Bone marrow smear · brightfield microscopy, 40× oil immersion
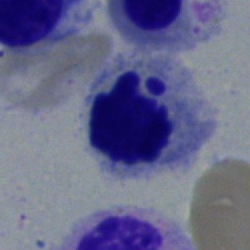Specimen: bone marrow aspirate smear.
Cell type: nucleated red blood cell.